40× oil immersion; bone marrow smear: 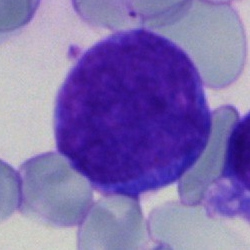
Cell type = blast.